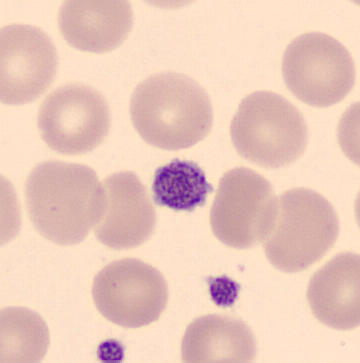 Peripheral blood smear. Identified as a platelet.